Bone marrow smear.
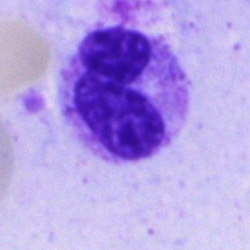

The classification is polymorphonuclear neutrophil.